250 by 250 pixels. Cropped around one cell. Bone marrow aspirate smear.
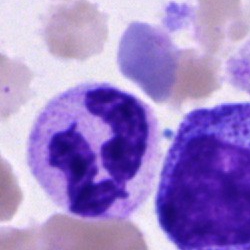 {"cell_type": "segmented neutrophil", "lineage": "myeloid"}